Bone marrow aspirate smear · cell of interest centered in the field — 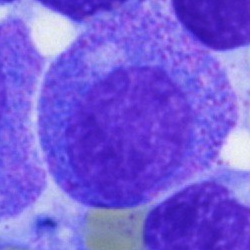Cell at the center identified as a promyelocyte.